Bone marrow aspirate smear — 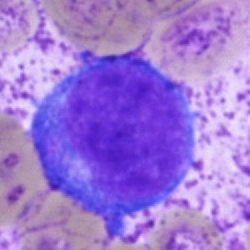 Q: What cell is this?
A: It is a blast.